Bone marrow smear
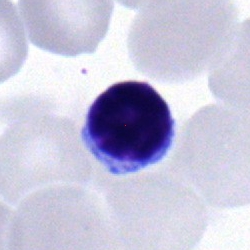
Q: What is the morphological classification of this cell?
A: This is a lymphocyte.